Bone marrow smear; Pappenheim-stained; brightfield, 40× oil-immersion objective: 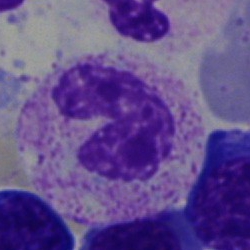 Morphology — stab cell.